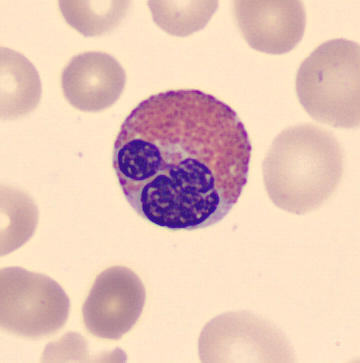
Specimen: peripheral blood smear.
Cell type: eosinophilic granulocyte.

Acquisition: Automated cell imaging (CellaVision DM96).